Bone marrow aspirate smear:
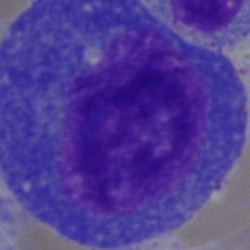Specimen: bone marrow smear.
Cell type: pronormoblast.